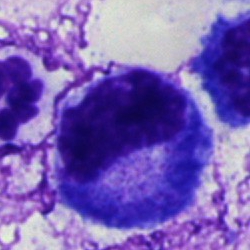
Morphology consistent with a promyelocyte.